40× oil immersion; bone marrow smear: 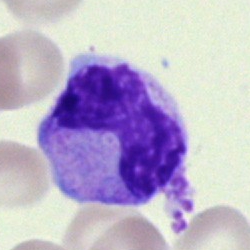

Band neutrophil.